Brightfield, 40× oil-immersion objective · bone marrow smear: 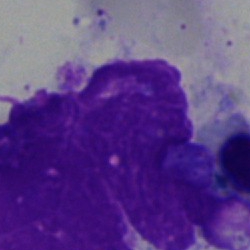The classification is artefact.